MGG-stained · brightfield microscopy, 40× oil immersion · bone marrow smear
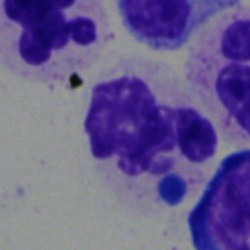
Morphology consistent with a segmented neutrophil.